Bone marrow aspirate smear
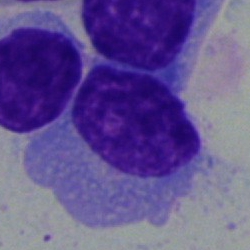Cell: plasma cell.